Peripheral blood film — 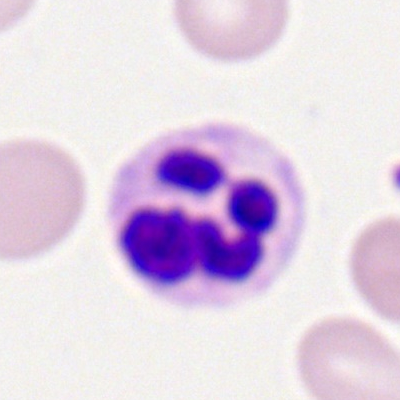

The classification is polymorphonuclear neutrophil.